40× oil immersion. Cell of interest centered in the field. Bone marrow aspirate smear:
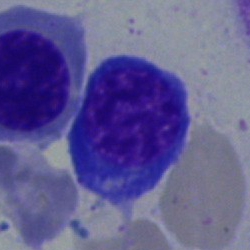Q: Which cell type is shown here?
A: This is a nucleated red blood cell.